Bone marrow aspirate smear · brightfield, 40× oil-immersion objective: 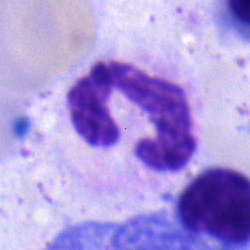 Q: What is shown here?
A: It is a segmented neutrophil.